May-Grünwald-Giemsa/Pappenheim stain; bone marrow aspirate smear:
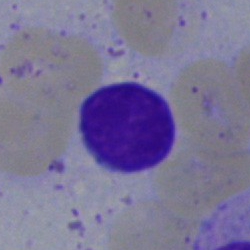 Morphology consistent with a lymphocyte.